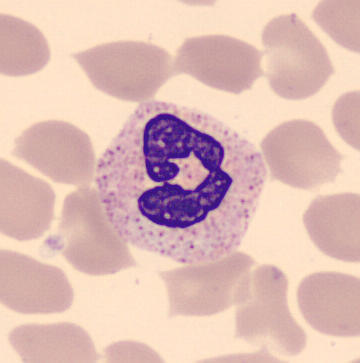 The cell is polymorphonuclear neutrophil.
Peripheral blood film. 360×363.